Bone marrow smear. 40× objective, oil immersion
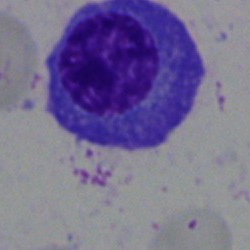

Cell type: plasmacyte.